Brightfield, 40× oil-immersion objective · bone marrow smear · MGG-stained
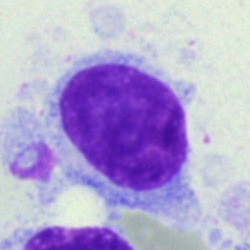

Hairy cell.